MGG-stained. Bone marrow aspirate smear: 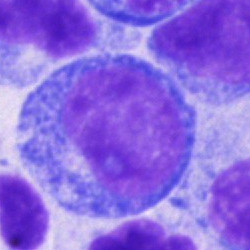Q: What is shown here?
A: Blast.